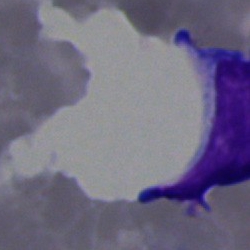
Morphology — artefact.